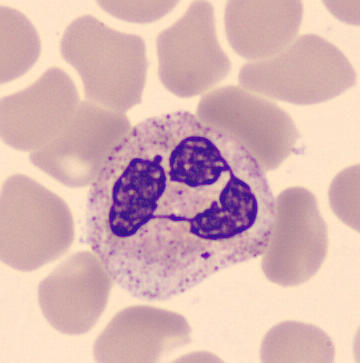

Image: May Grünwald-Giemsa stain; peripheral blood film; imaged on a CellaVision DM96 analyser.

A neutrophil (segmented).